Peripheral blood smear.
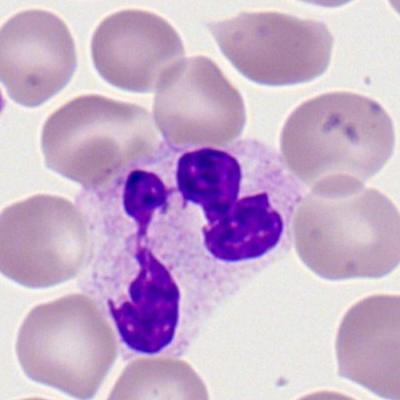 Classification: polymorphonuclear neutrophil.